Bone marrow smear:
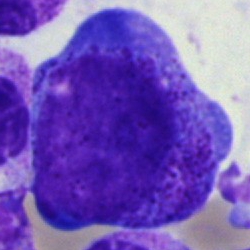

Morphological class = progranulocyte.